Bone marrow smear: 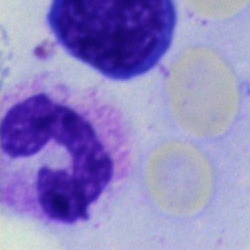 Polymorphonuclear neutrophil.